Bone marrow aspirate smear: 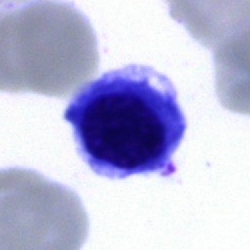

Nucleated red cell.